Bone marrow smear:
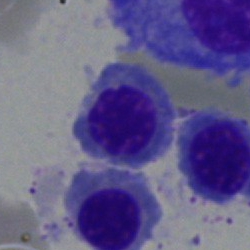

Nucleated red cell.